Bone marrow aspirate smear:
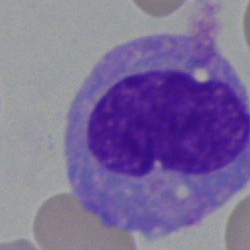Cell: monocyte.